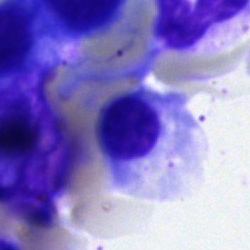Cell type = erythroblast.